Bone marrow aspirate smear
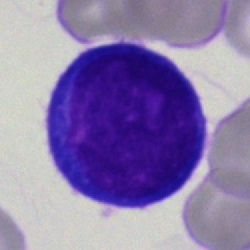Cell = pronormoblast.